Bone marrow smear · brightfield microscopy, 40× oil immersion · MGG-stained
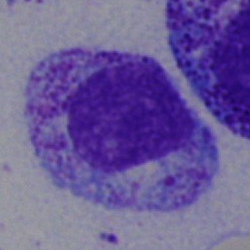
Morphology — myelocyte.